Bone marrow smear. 250×250 px:
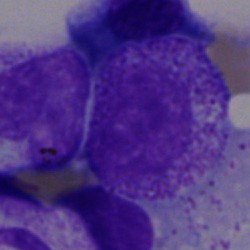 Myelocyte.